Bone marrow aspirate smear · cropped around one cell: 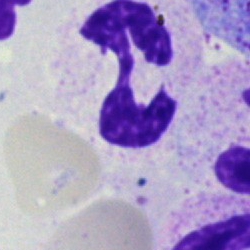

Morphological class — neutrophil (segmented).